Bone marrow smear: 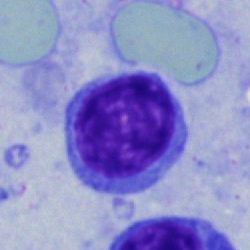Specimen: bone marrow aspirate smear.
Morphological class: lymphocyte.
Lineage: lymphoid.